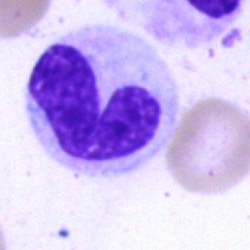 Single-cell crop from a bone marrow smear: band neutrophil.